Bone marrow smear; single-cell crop; 250×250.
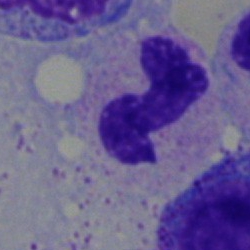
Q: What type of cell is this?
A: This is a polymorphonuclear neutrophil.